Bone marrow aspirate smear · brightfield microscopy, 40× oil immersion · MGG-stained — 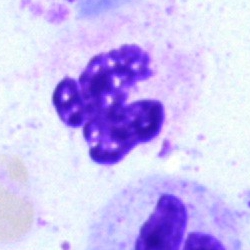Cell type: polymorphonuclear neutrophil.